Bone marrow smear · brightfield, 40× oil-immersion objective — 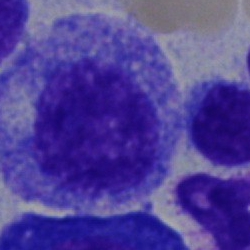Impression → progranulocyte.